MGG-stained; bone marrow aspirate smear.
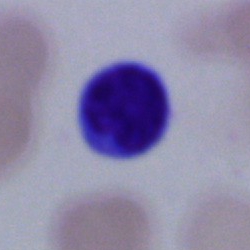
{"cell_type": "lymphocyte", "lineage": "lymphoid"}